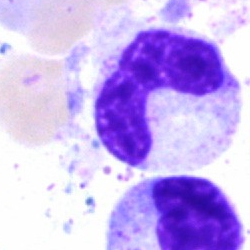Single-cell crop from a bone marrow smear: band neutrophil.